Bone marrow smear · cell of interest centered in the field · 40× objective, oil immersion:
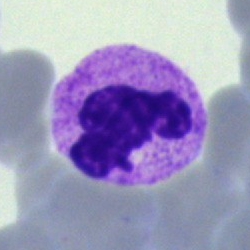

Impression → segmented neutrophil.